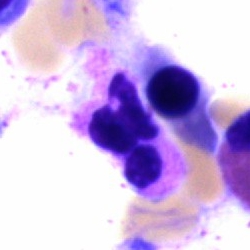

Bone marrow smear showing a segmented neutrophil.